40× oil immersion; cropped around one cell; bone marrow smear
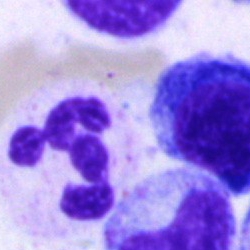

The cell shown is a segmented neutrophil.